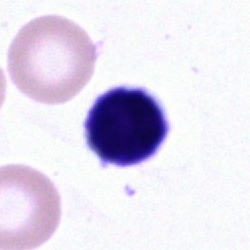
Morphological class: unidentifiable cell.